Bone marrow smear; May-Grünwald-Giemsa/Pappenheim stain; 40× objective, oil immersion.
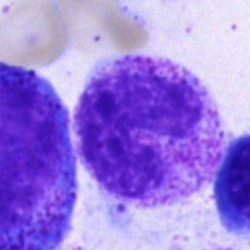
Morphology — stab cell.